Bone marrow smear
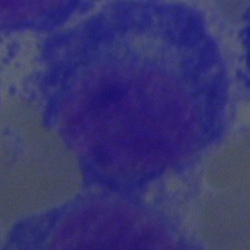

This is a plasma cell.